Bone marrow smear
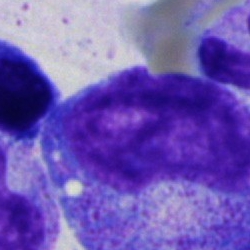

Showing a plasmacyte.